Peripheral blood film · May Grünwald-Giemsa stain — 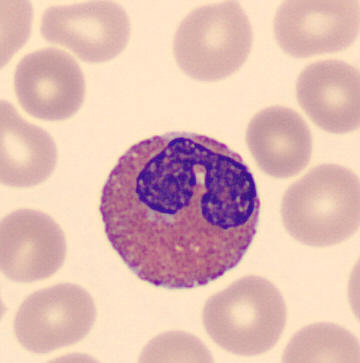
Impression — eosinophil.